100× objective, oil immersion. Peripheral blood film
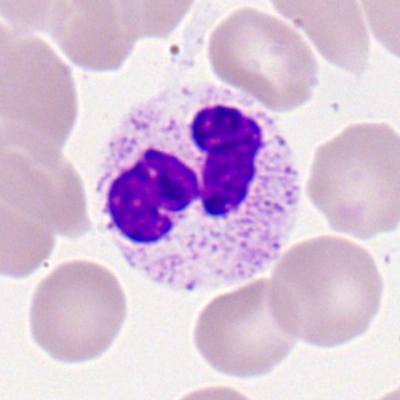 Impression — segmented neutrophil.